250×250 px; bone marrow smear; single-cell crop.
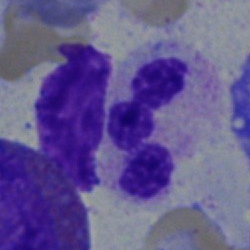 The morphological class is polymorphonuclear neutrophil.